Bone marrow aspirate smear
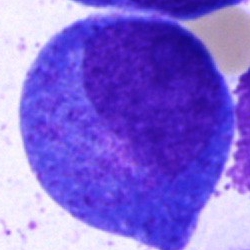

Cell = promyelocyte.